Bone marrow aspirate smear. MGG-stained: 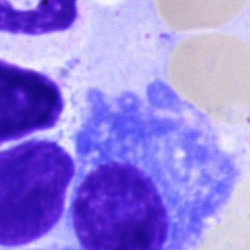Specimen: bone marrow smear.
Cell type: plasma cell.